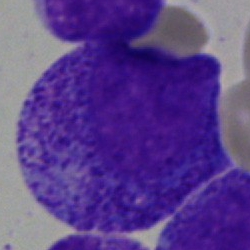 {"cell_type": "promyelocyte", "lineage": "myeloid"}